Bone marrow aspirate smear; field centered on one cell; May-Grünwald-Giemsa stain.
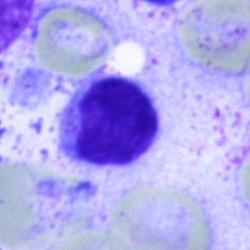 Q: Identify the cell.
A: Lymphocyte.